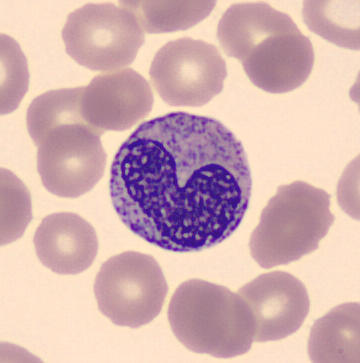Classification — metamyelocyte.